Peripheral blood smear: 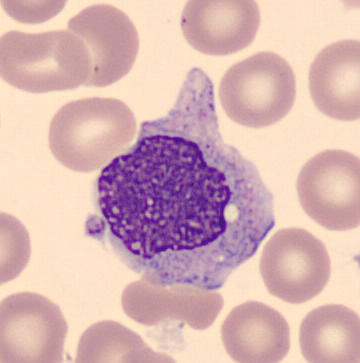Specimen: peripheral blood film.
Cell: monocyte.
Lineage: myeloid.